250 by 250 pixels · bone marrow smear — 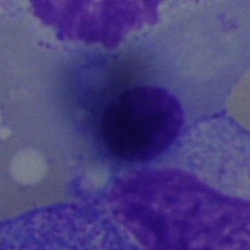 Specimen: bone marrow smear.
Cell type: erythroblast.
Lineage: erythroid.